250 by 250 pixels · brightfield, 40× oil-immersion objective · bone marrow smear
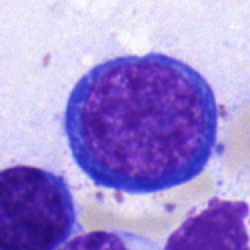 Classification — normoblast.